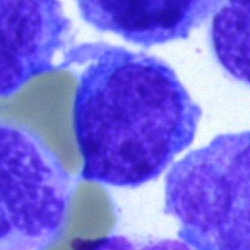Q: What cell is this?
A: A blast.